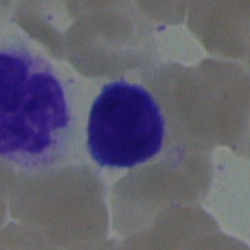Morphological class = lymphocyte.